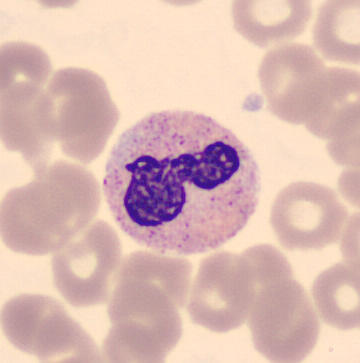

A stab cell. Image: Peripheral blood smear.